Bone marrow aspirate smear:
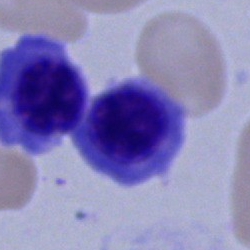 The classification is erythroblast.